Bone marrow smear.
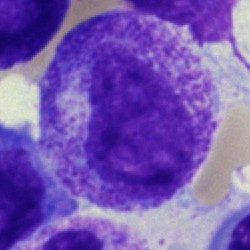Specimen: bone marrow smear.
Cell: myelocyte.